Bone marrow smear:
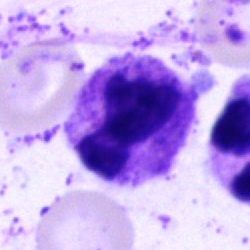

Specimen: bone marrow smear.
Cell: neutrophil (segmented).
Lineage: myeloid.